40× objective, oil immersion · bone marrow smear — 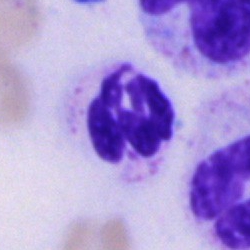Q: What cell is this?
A: Neutrophil (segmented).